Bone marrow smear: 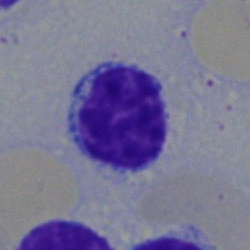
This is a lymphocyte.